Bone marrow aspirate smear.
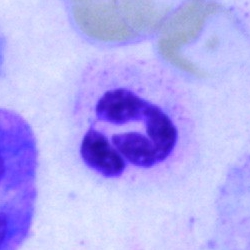
Specimen: bone marrow aspirate smear.
Cell: neutrophil (segmented).